Bone marrow smear — 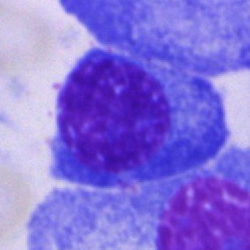Classification — plasma cell.